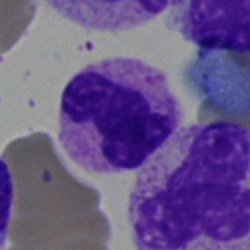Q: What type of cell is this?
A: Segmented neutrophil.